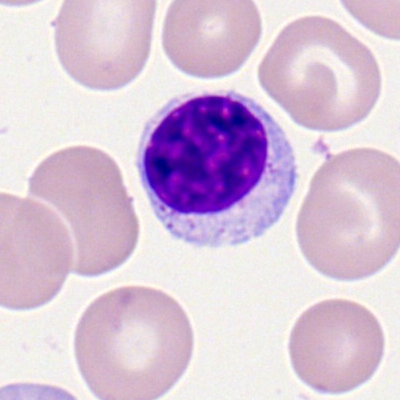 Cell = typical lymphocyte.